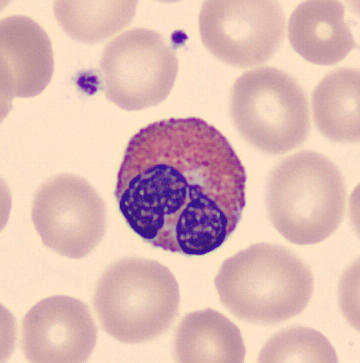
The cell type is eosinophilic granulocyte.
Peripheral blood film.